Bone marrow aspirate smear: 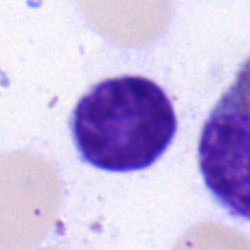

Classification — lymphocyte.